Brightfield, 40× oil-immersion objective. Field centered on one cell. Bone marrow aspirate smear: 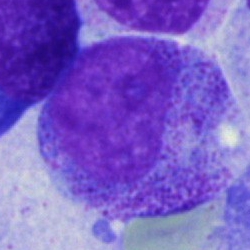Morphology → promyelocyte.